Bone marrow aspirate smear:
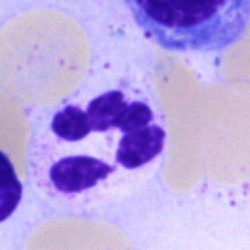 Morphology consistent with a polymorphonuclear neutrophil.